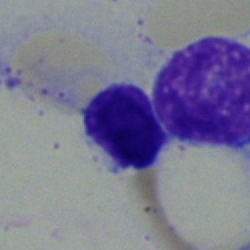

The cell type is lymphocyte.